Image size 250×250 · bone marrow smear — 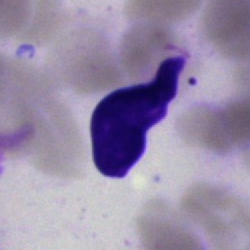

Artefact.